Bone marrow aspirate smear. 250×250 px.
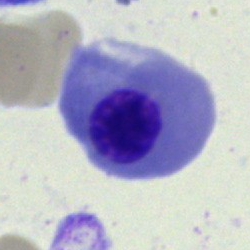

Erythroblast.